Brightfield microscopy, 40× oil immersion · MGG-stained · bone marrow aspirate smear — 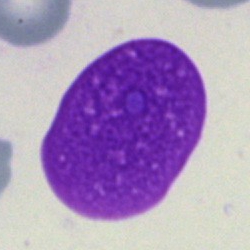 Morphological class — artefact.